Cell of interest centered in the field. Peripheral blood smear
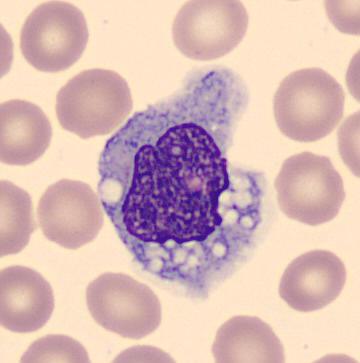
Cell type — monocyte.